Bone marrow aspirate smear — 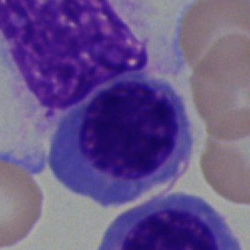Q: Which cell type is shown here?
A: This is a nucleated red cell.